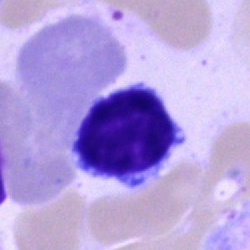 Classification = lymphocyte.